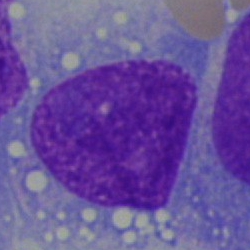

Showing a blast.